Peripheral blood smear: 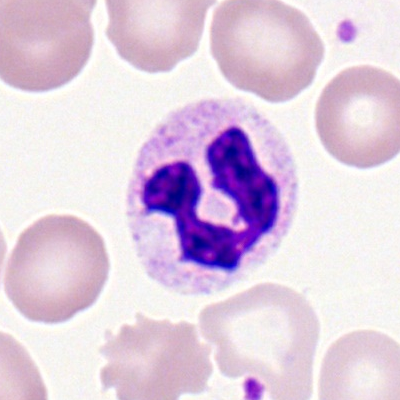

Cell: segmented neutrophil.